Bone marrow aspirate smear; May-Grünwald-Giemsa/Pappenheim stain:
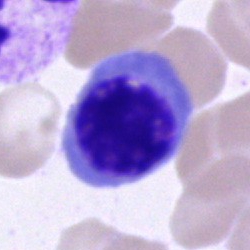 Morphological class — normoblast.